Bone marrow smear
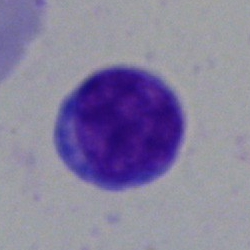

A blast cell.